May-Grünwald-Giemsa/Pappenheim stain; bone marrow aspirate smear:
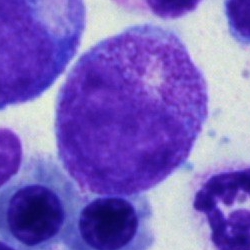 Q: Identify the cell.
A: A myelocyte.